Bone marrow smear: 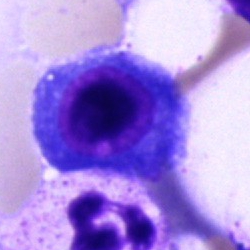
Q: What is shown here?
A: Plasma cell.